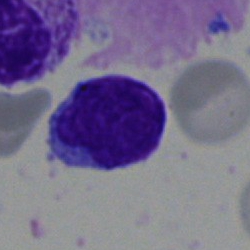
Q: What is shown here?
A: It is a lymphocyte.